Cell of interest centered in the field · bone marrow aspirate smear · MGG-stained
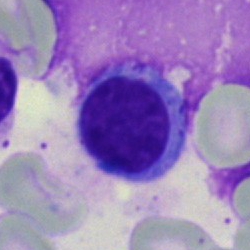

Lymphocyte.